Bone marrow aspirate smear:
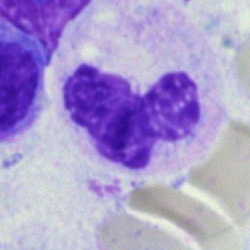Specimen: bone marrow aspirate smear.
Cell type: polymorphonuclear neutrophil.
Lineage: myeloid.